Bone marrow smear: 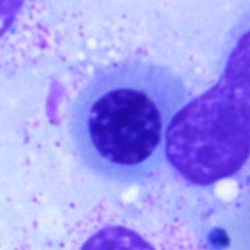
Impression — nucleated red blood cell.